Bone marrow smear.
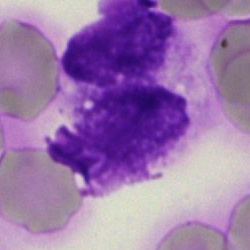The cell shown is an artifact.